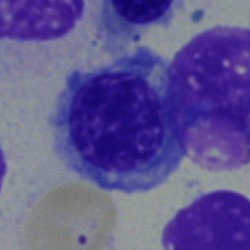
Cell: nucleated red blood cell.